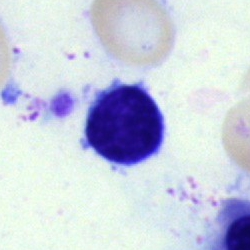
Q: What is the morphological classification of this cell?
A: A lymphocyte.